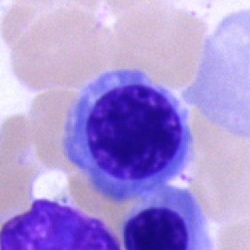

Single-cell crop from a bone marrow smear: erythroblast.